250 by 250 pixels · bone marrow aspirate smear:
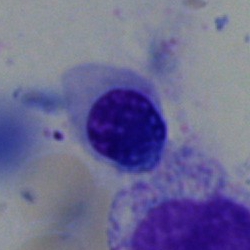

Morphology consistent with a nucleated red blood cell.